Cell of interest centered in the field; bone marrow aspirate smear:
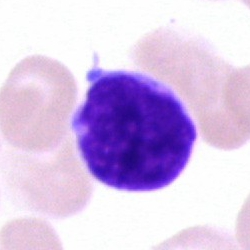Cell at the center identified as a lymphocyte.